Bone marrow smear
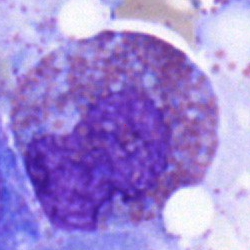
Specimen: bone marrow aspirate smear.
Cell: eosinophilic granulocyte.
Lineage: myeloid.